Bone marrow aspirate smear · field centered on one cell
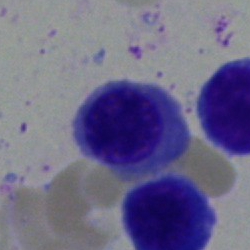

Specimen: bone marrow smear.
Classification: nucleated red cell.